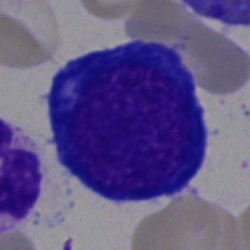Q: What is the morphological classification of this cell?
A: A nucleated red cell.